40× oil immersion; bone marrow aspirate smear — 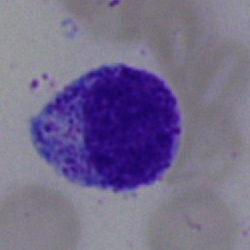 The morphological class is progranulocyte.